Brightfield, 40× oil-immersion objective; bone marrow smear:
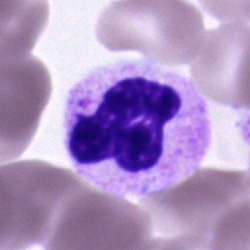
Morphology consistent with a neutrophil (segmented).